Cropped around one cell; bone marrow smear; 250×250 px.
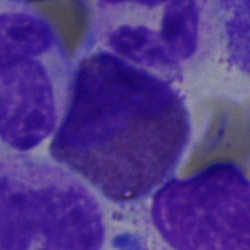
Morphological class: eosinophil.